Bone marrow smear: 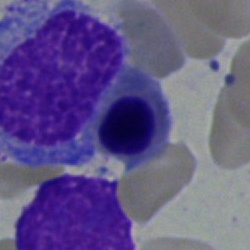
An erythroblast.